Bone marrow aspirate smear: 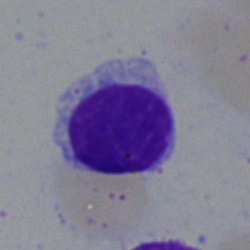

Specimen: bone marrow smear.
Morphological class: lymphocyte.
Lineage: lymphoid.